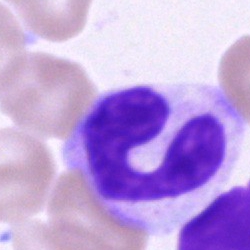

Q: What is shown here?
A: It is a stab cell.